Bone marrow aspirate smear; 250 by 250 pixels; single-cell crop:
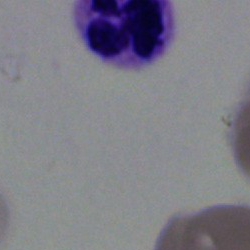

Cell type: segmented neutrophil.